Bone marrow aspirate smear — 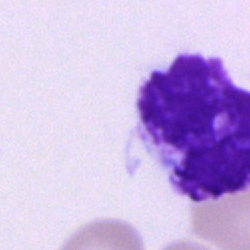
Q: What is shown here?
A: Artifact.